250×250. Bone marrow aspirate smear: 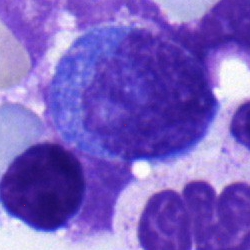

Q: What type of cell is this?
A: Promyelocyte.